Bone marrow aspirate smear; brightfield, 40× oil-immersion objective; 250×250:
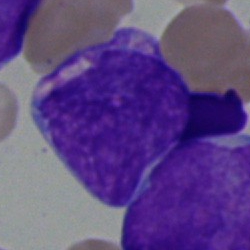
Blast cell.